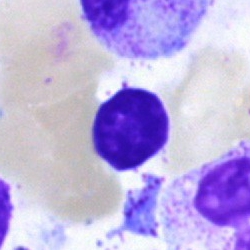 Morphology → lymphocyte.